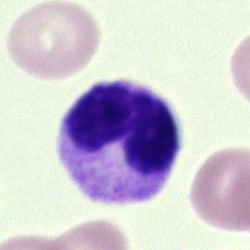Single-cell crop from a bone marrow smear: stab cell.